Bone marrow smear
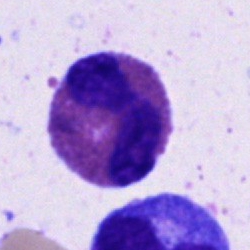
Eosinophilic granulocyte.